Cropped around one cell. Bone marrow aspirate smear — 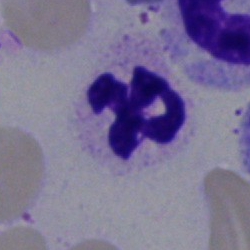

Classification = neutrophil (segmented).